Bone marrow smear. 250 by 250 pixels. Brightfield, 40× oil-immersion objective — 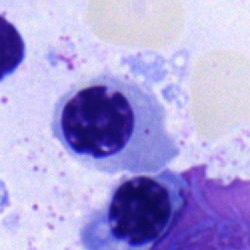
Morphology consistent with a nucleated red cell.